May-Grünwald-Giemsa/Pappenheim stain. Bone marrow smear
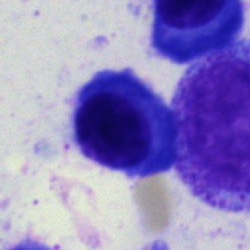Morphological class = plasma cell.